250 by 250 pixels. Bone marrow aspirate smear. Brightfield, 40× oil-immersion objective — 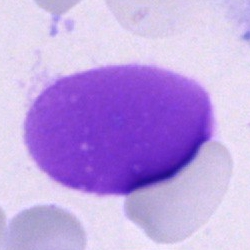 Morphology consistent with an artifact.